100× oil immersion, 14.14 px/µm. Peripheral blood smear:
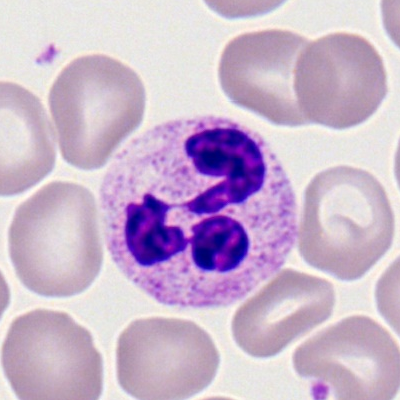 Q: What type of cell is this?
A: It is a polymorphonuclear neutrophil.